Cropped around one cell · bone marrow aspirate smear · Pappenheim-stained — 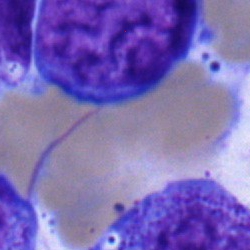

A blast cell.